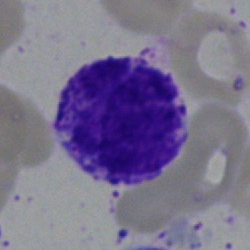Morphology consistent with a basophilic granulocyte.